Bone marrow aspirate smear; May-Grünwald-Giemsa/Pappenheim stain
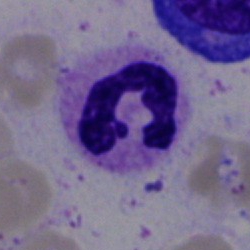Morphology — segmented neutrophil.